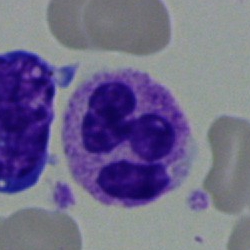 The cell shown is a segmented neutrophil.